250×250. Bone marrow aspirate smear. Pappenheim-stained
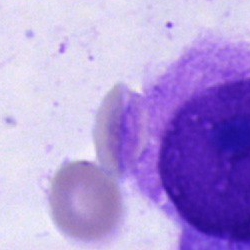This is an unidentifiable cell.